Bone marrow aspirate smear — 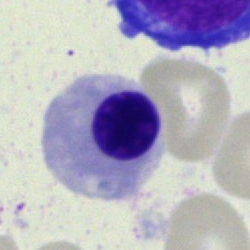 Q: What type of cell is this?
A: A nucleated red blood cell.